Bone marrow smear
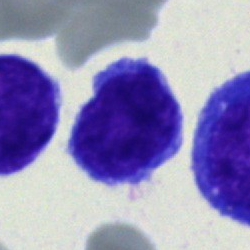
Impression → lymphocyte.